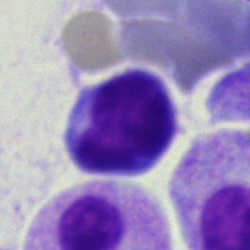Q: What type of cell is this?
A: Lymphocyte.